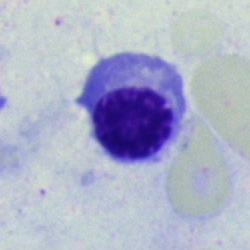

Specimen: bone marrow smear.
Cell type: nucleated red blood cell.
Lineage: erythroid.